Peripheral blood smear — 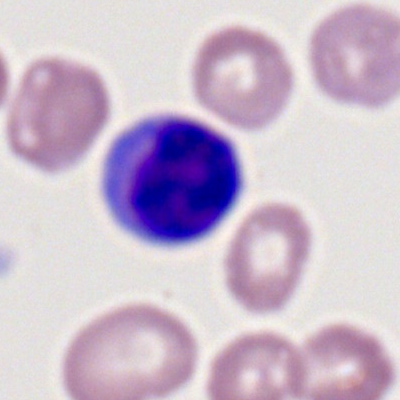Showing a lymphocyte.